Brightfield, 40× oil-immersion objective; bone marrow aspirate smear; single-cell crop.
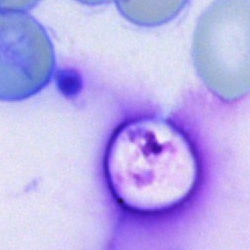

{"cell_type": "artefact"}